Peripheral blood smear. Cropped around one cell:
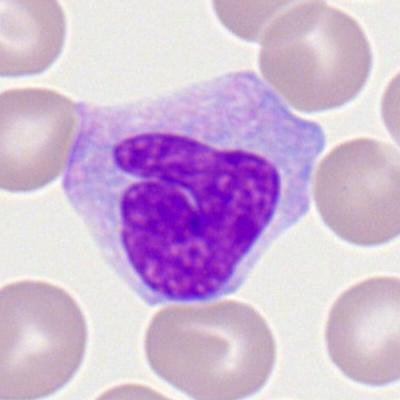Specimen: peripheral blood film.
Cell: monocyte.
Lineage: myeloid.